Cropped around one cell. May-Grünwald-Giemsa/Pappenheim stain. Bone marrow aspirate smear — 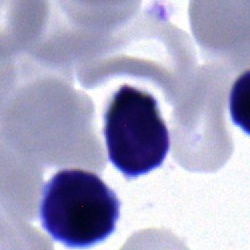Morphology consistent with a lymphocyte.